Bone marrow aspirate smear: 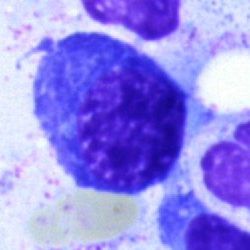 {"cell_type": "nucleated red cell", "lineage": "erythroid"}